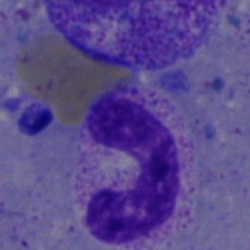 Morphology — band neutrophil.